Cell of interest centered in the field · bone marrow smear
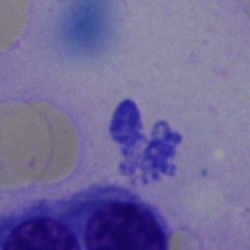
Showing an artefact.